400×400 px · peripheral blood smear.
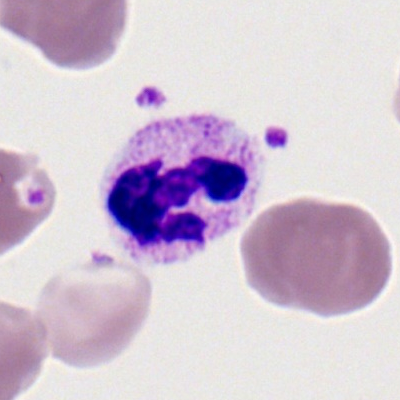Polymorphonuclear neutrophil.